Bone marrow aspirate smear · cropped around one cell.
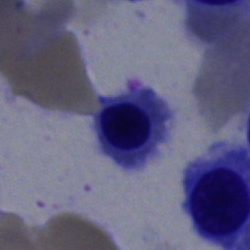 This is a nucleated red cell.